Brightfield microscopy, 40× oil immersion · bone marrow aspirate smear
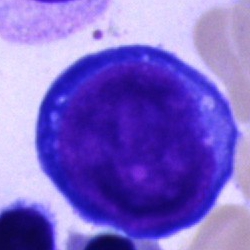Specimen: bone marrow smear.
Classification: proerythroblast.
Lineage: erythroid.